400×400 px. Peripheral blood film. Brightfield, 100× oil-immersion objective — 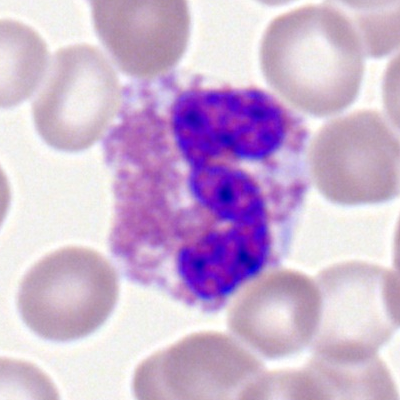 Eosinophilic granulocyte.